250×250. Bone marrow aspirate smear. 40× objective, oil immersion: 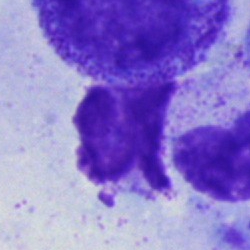An artifact.